Bone marrow smear.
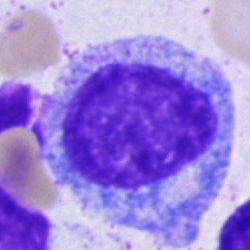
Specimen: bone marrow aspirate smear.
Cell type: promyelocyte.
Lineage: myeloid.